Cell of interest centered in the field · peripheral blood film — 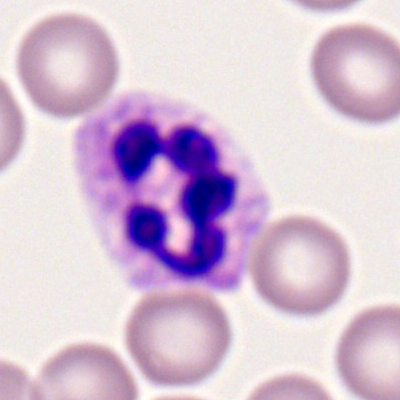 Showing a polymorphonuclear neutrophil.